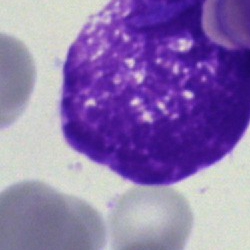
Q: What is shown here?
A: It is an artefact.